Bone marrow aspirate smear. Pappenheim-stained
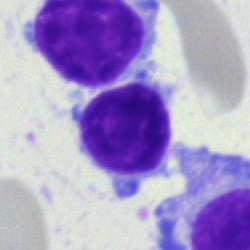
Cell at the center identified as a lymphocyte.